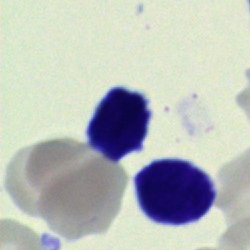Cell type — lymphocyte.